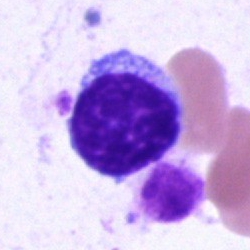
The cell is lymphocyte.